40× oil immersion; Pappenheim-stained; bone marrow smear
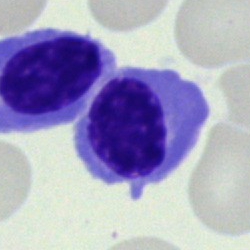
Cell at the center identified as a normoblast.